Bone marrow smear:
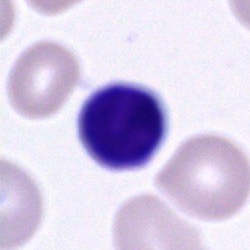

This is a lymphocyte.